Bone marrow smear:
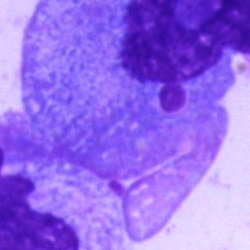
A plasmacyte.